Bone marrow smear — 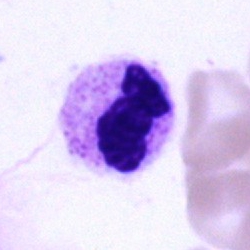
Segmented neutrophil.